Bone marrow aspirate smear — 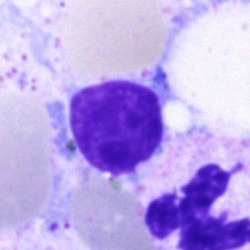The classification is lymphocyte.